Bone marrow aspirate smear; 250×250 px — 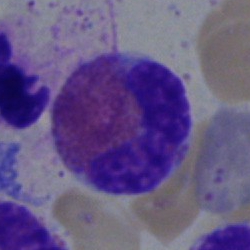 {"cell_type": "eosinophilic granulocyte", "lineage": "myeloid"}